Bone marrow aspirate smear:
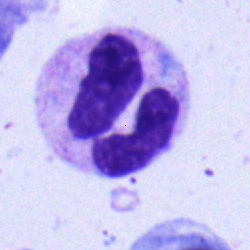The morphological class is polymorphonuclear neutrophil.